Peripheral blood film
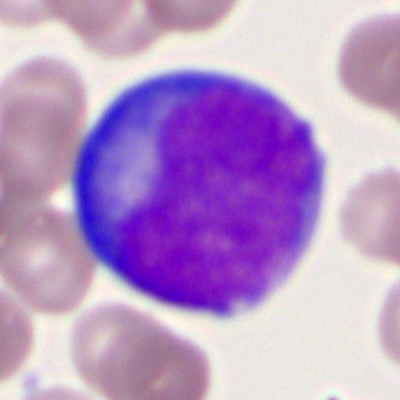 Morphology → myeloblast.